Bone marrow aspirate smear. Brightfield microscopy, 40× oil immersion
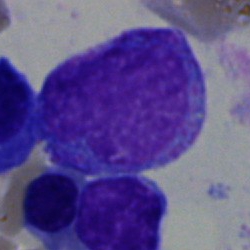

Cell: promyelocyte.